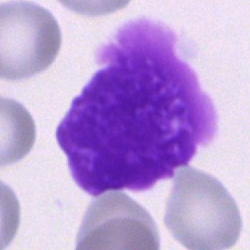

{"cell_type": "artefact"}